Peripheral blood smear
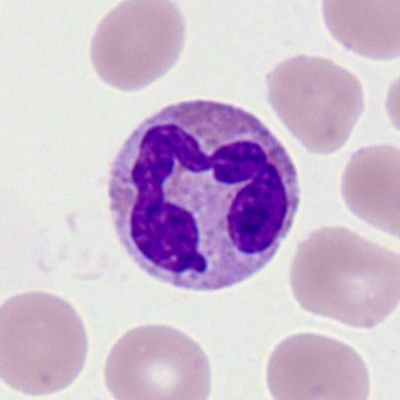

Polymorphonuclear neutrophil.